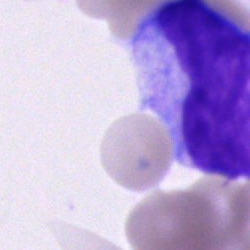 Impression — unidentifiable cell.